Bone marrow smear
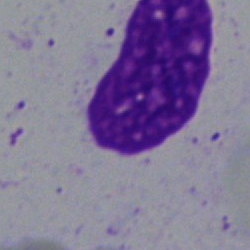

Morphology — artifact.